Field centered on one cell; MGG-stained; bone marrow smear.
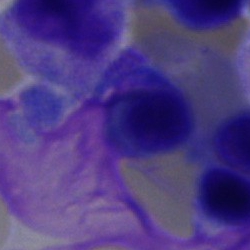 Morphology consistent with a nucleated red cell.